Bone marrow smear: 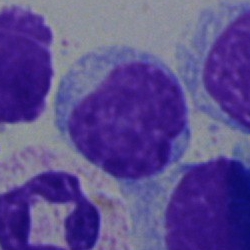Cell = lymphocyte.